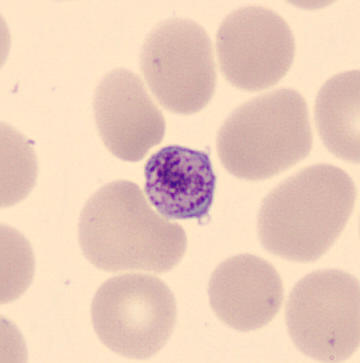

The morphological class is platelet.
Preparation: Peripheral blood film.